Bone marrow smear.
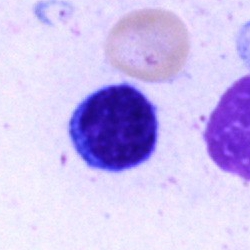The cell type is lymphocyte.